Bone marrow smear: 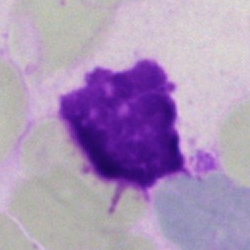
Q: What is shown here?
A: This is an artifact.